Bone marrow aspirate smear; May-Grünwald-Giemsa stain:
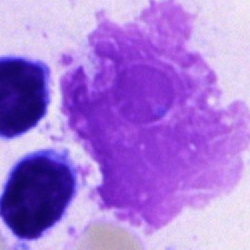 Q: What is shown here?
A: An artifact.